Brightfield microscopy, 40× oil immersion · cell of interest centered in the field · bone marrow smear
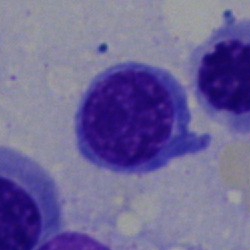 A normoblast.